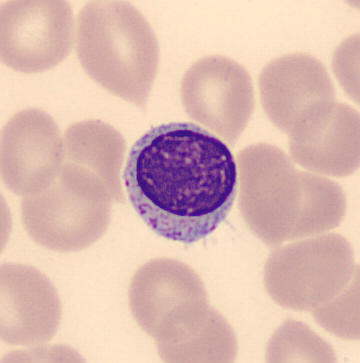

Preparation: Peripheral blood smear.

The cell is lymphocyte.